Peripheral blood smear:
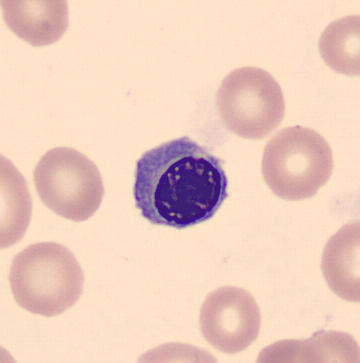
The cell shown is a normoblast.